250×250. Bone marrow aspirate smear:
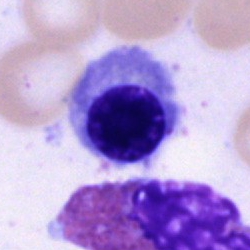
Showing an erythroblast.